Bone marrow aspirate smear:
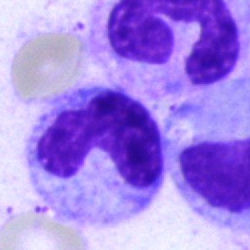Q: Which cell type is shown here?
A: It is a stab cell.